Field centered on one cell · bone marrow aspirate smear:
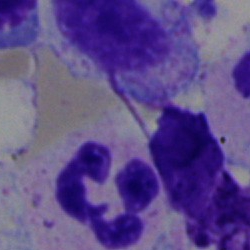
Specimen: bone marrow aspirate smear.
Cell: segmented neutrophil.
Lineage: myeloid.